Bone marrow smear: 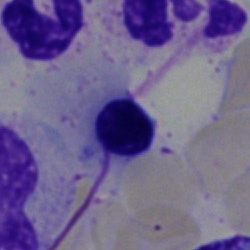

Specimen: bone marrow aspirate smear.
Cell: normoblast.